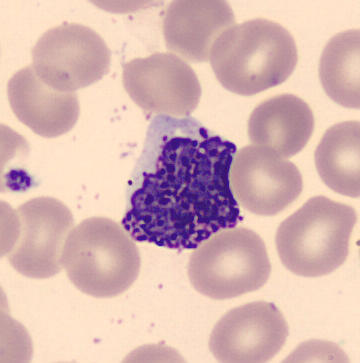Image: Peripheral blood film.
Basophilic granulocyte.